Single-cell crop. Bone marrow aspirate smear:
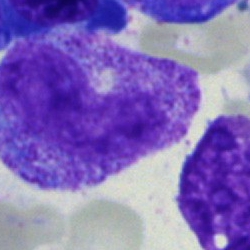 Q: What is the morphological classification of this cell?
A: Band-form neutrophil.